Bone marrow smear
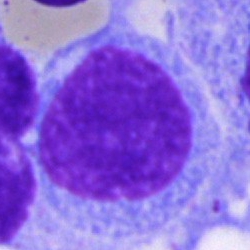 Specimen: bone marrow smear.
Cell: blast.